Bone marrow aspirate smear.
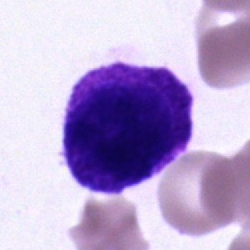
An unidentifiable cell.